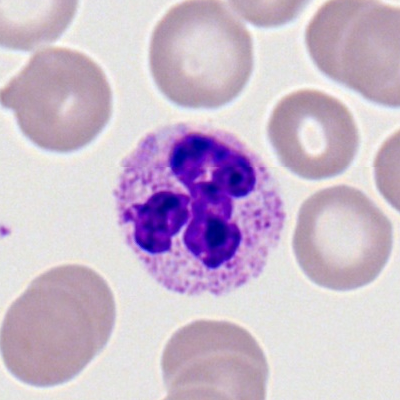Specimen: peripheral blood film.
Classification: polymorphonuclear neutrophil.
Lineage: myeloid.